Single-cell crop. 400×400 px. Peripheral blood smear:
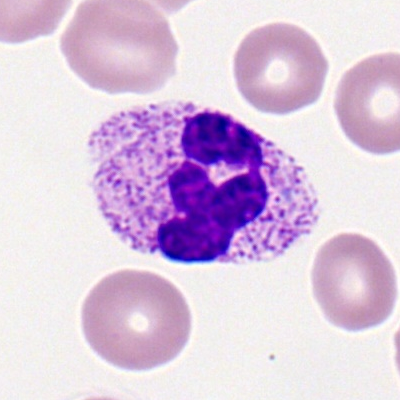
Specimen: peripheral blood film.
Classification: neutrophil (segmented).